40× oil immersion. Bone marrow smear: 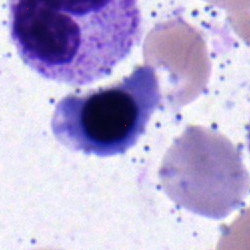 This is an erythroblast.